Bone marrow aspirate smear
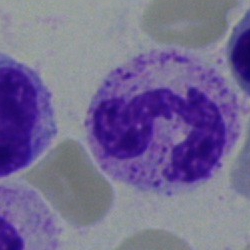
Impression → polymorphonuclear neutrophil.